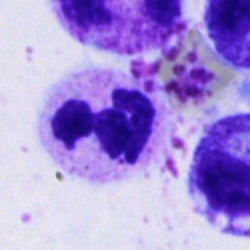 Specimen: bone marrow smear.
Morphological class: segmented neutrophil.